Bone marrow smear — 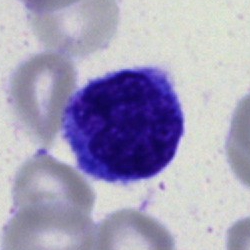
Specimen: bone marrow smear.
Cell: lymphocyte.